Cropped around one cell · bone marrow aspirate smear: 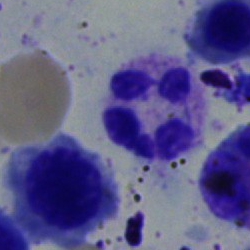 Morphological class — neutrophil (segmented).